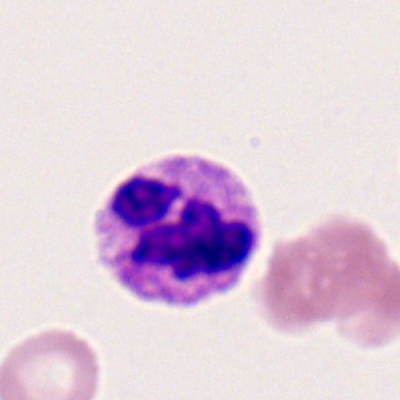Classification: segmented neutrophil.